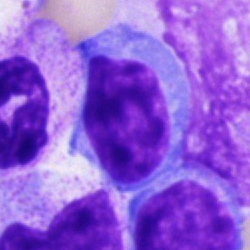

A lymphocyte.